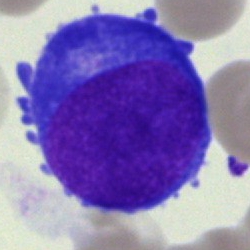Showing a proerythroblast.